Bone marrow aspirate smear — 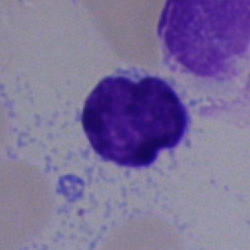Cell at the center identified as a lymphocyte.